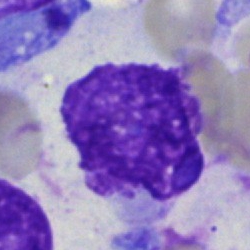 Single-cell crop from a bone marrow smear: artefact.